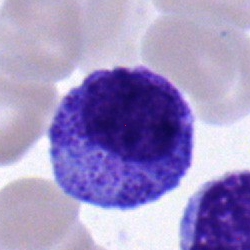

{"cell_type": "promyelocyte", "lineage": "myeloid"}